Bone marrow aspirate smear: 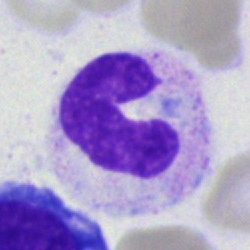 Morphology consistent with a stab cell.